Bone marrow smear:
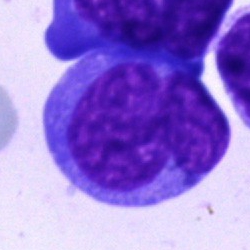
Classification — blast cell.